Bone marrow aspirate smear: 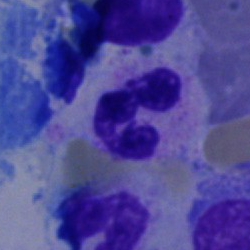

Q: What is shown here?
A: It is a neutrophil (segmented).